Peripheral blood film — 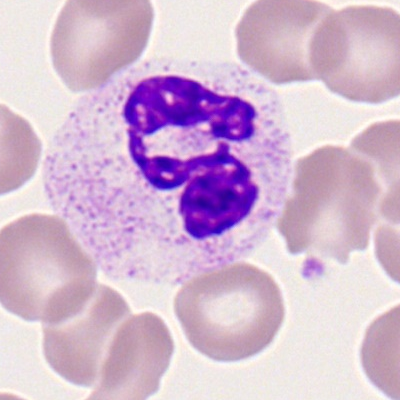
This is a polymorphonuclear neutrophil.